Bone marrow aspirate smear
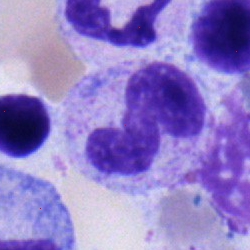

Cell: band-form neutrophil.